Bone marrow aspirate smear:
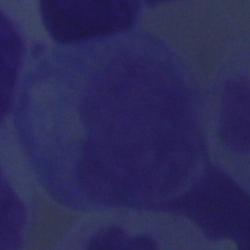 Classification: artifact.